Brightfield microscopy, 40× oil immersion; cropped around one cell; bone marrow smear: 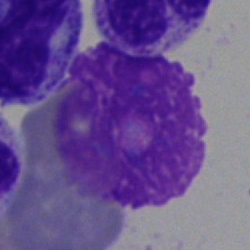An artifact.